Romanowsky-stained · peripheral blood smear:
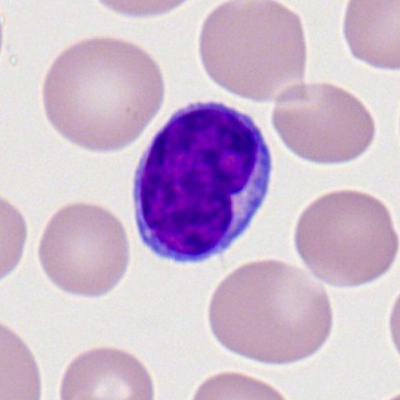Specimen: peripheral blood film.
Morphological class: lymphocyte.
Lineage: lymphoid.